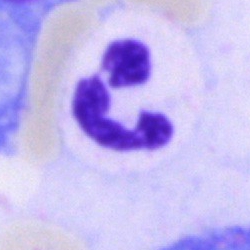Cell = polymorphonuclear neutrophil.